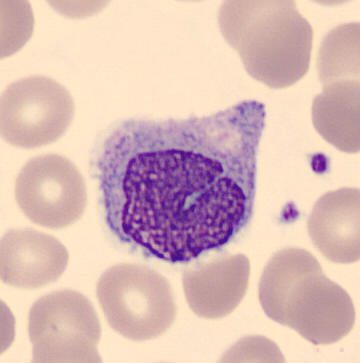 Specimen: peripheral blood smear.
Classification: monocyte.